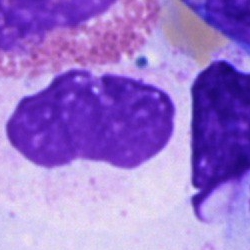 Morphological class = unidentifiable cell.